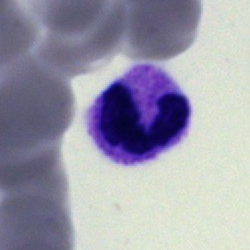Morphology — segmented neutrophil.